Bone marrow aspirate smear · cell of interest centered in the field — 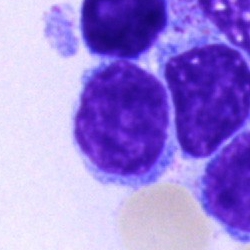 Q: What is the morphological classification of this cell?
A: This is a lymphocyte.